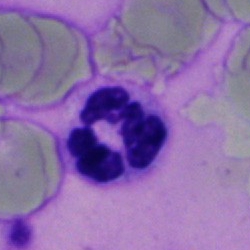

A neutrophil (segmented).